40× objective, oil immersion. Bone marrow smear. Image size 250×250
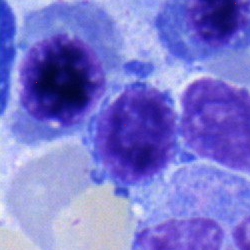 Classification — lymphocyte.